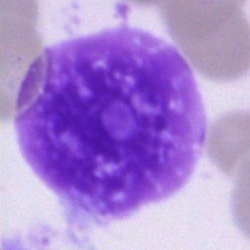

Impression → artifact.